Bone marrow smear · brightfield, 40× oil-immersion objective:
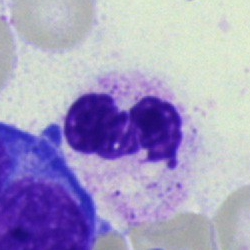Cell type — polymorphonuclear neutrophil.